Bone marrow smear.
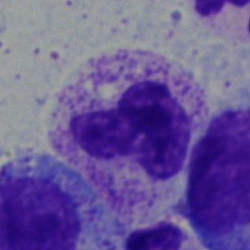 Morphological class = polymorphonuclear neutrophil.